Brightfield microscopy, 40× oil immersion; bone marrow smear: 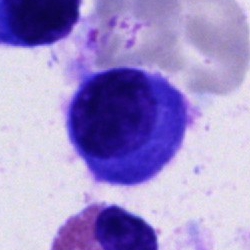Q: What type of cell is this?
A: It is a plasmacyte.